Peripheral blood film
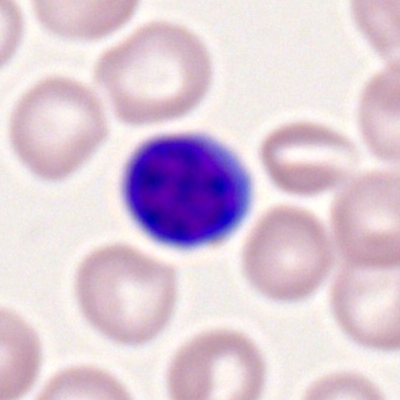Classification — typical lymphocyte.